Bone marrow smear:
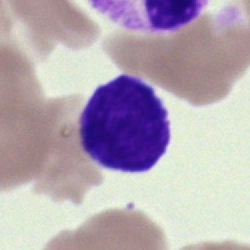 Morphology consistent with an unidentifiable cell.